Bone marrow aspirate smear — 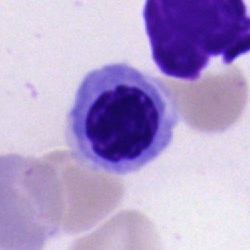 Q: What is the morphological classification of this cell?
A: This is a normoblast.